Bone marrow smear:
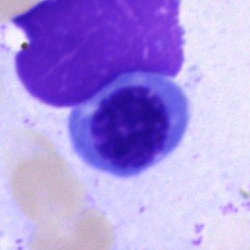A nucleated red cell.